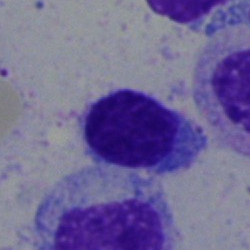 Morphological class — lymphocyte.